Peripheral blood smear · 400 by 400 pixels — 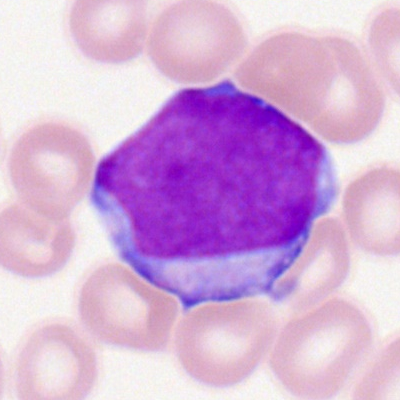
Myeloblast.